Bone marrow smear: 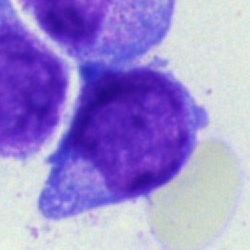
Q: What is shown here?
A: It is a blast.